Bone marrow aspirate smear: 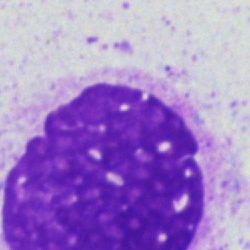
Classification — artifact.